Pappenheim-stained. Brightfield, 40× oil-immersion objective. Bone marrow smear
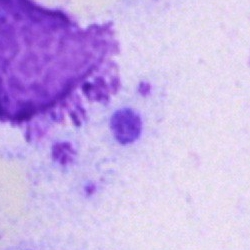
An artefact.